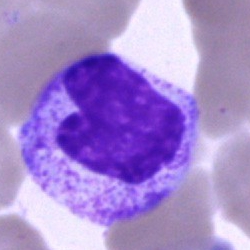

Classification — segmented neutrophil.